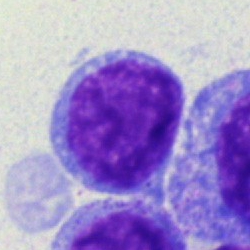

Single-cell crop from a bone marrow smear: blast.